MGG-stained · bone marrow smear — 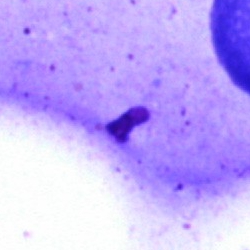 Morphological class: artifact.